Bone marrow aspirate smear — 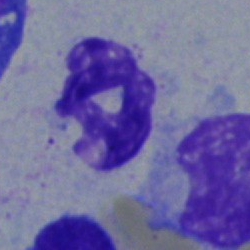

Specimen: bone marrow aspirate smear.
Cell type: polymorphonuclear neutrophil.
Lineage: myeloid.